Bone marrow aspirate smear:
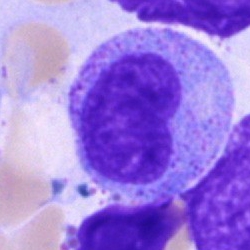 A progranulocyte.